40× objective, oil immersion · bone marrow aspirate smear.
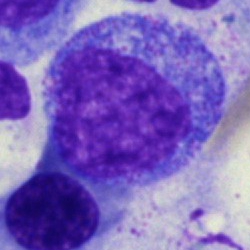
Q: What type of cell is this?
A: A progranulocyte.